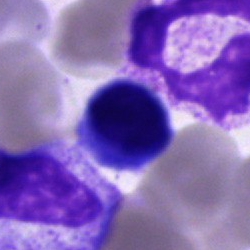

The cell shown is an artefact.